250×250; brightfield microscopy, 40× oil immersion; bone marrow aspirate smear
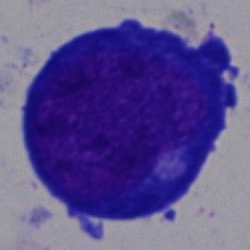 The classification is blast.